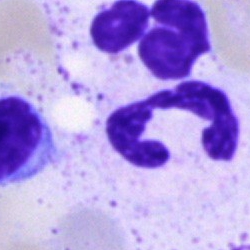
Specimen: bone marrow smear.
Classification: segmented neutrophil.
Lineage: myeloid.